Peripheral blood film:
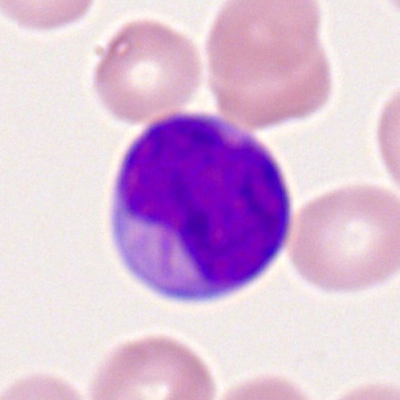 Classification: myeloid blast.